Field centered on one cell. Peripheral blood film.
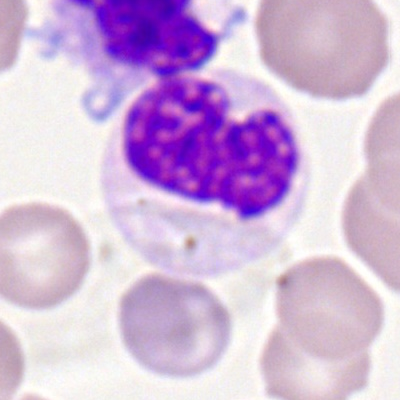

A neutrophil (band).